Bone marrow smear · May-Grünwald-Giemsa/Pappenheim stain: 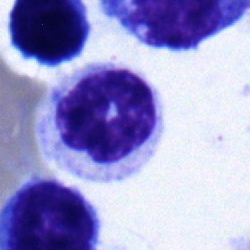 Showing a stab cell.